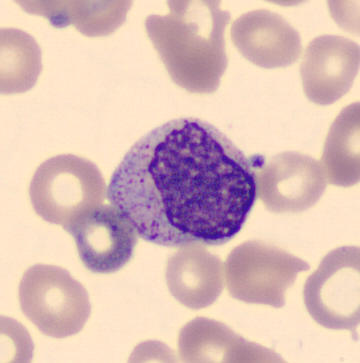

Image: Peripheral blood film.

Cell: myelocyte.